Peripheral blood film.
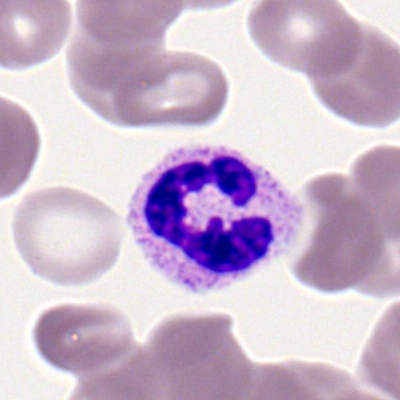
This is a neutrophil (segmented).